Bone marrow aspirate smear: 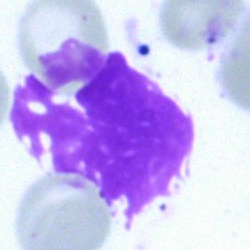
Q: What is shown here?
A: An artifact.